Field centered on one cell; bone marrow aspirate smear
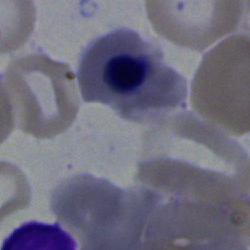 A nucleated red blood cell.